Bone marrow smear — 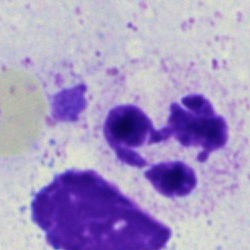
Specimen: bone marrow aspirate smear.
Cell: polymorphonuclear neutrophil.
Lineage: myeloid.